Bone marrow aspirate smear:
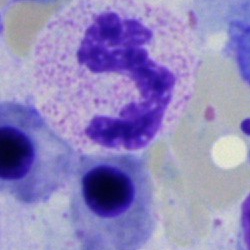The cell shown is a segmented neutrophil.